Cropped around one cell · Pappenheim-stained · bone marrow aspirate smear — 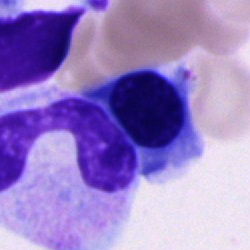

Q: Which cell type is shown here?
A: An erythroblast.